Bone marrow smear
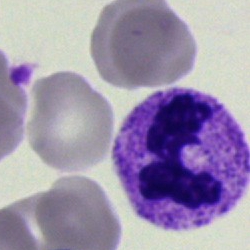The cell type is segmented neutrophil.